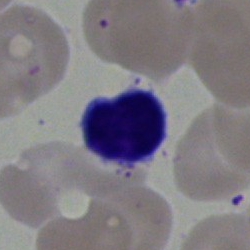{"cell_type": "lymphocyte"}